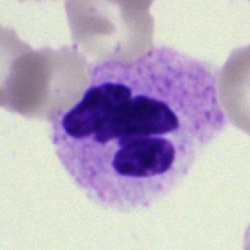Specimen: bone marrow aspirate smear.
Classification: segmented neutrophil.
Lineage: myeloid.